Peripheral blood smear: 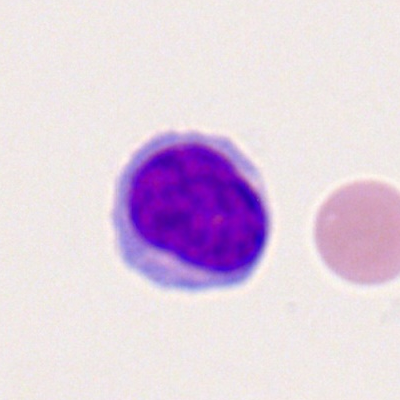

A lymphocyte.